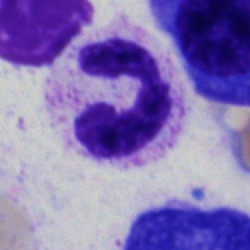

The cell shown is a segmented neutrophil.